Bone marrow aspirate smear.
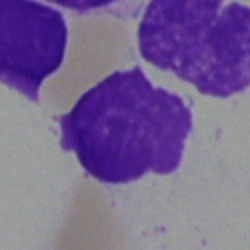
Specimen: bone marrow aspirate smear.
Morphological class: artefact.